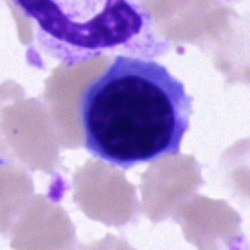 Classification — nucleated red cell.